Bone marrow smear. Cropped around one cell:
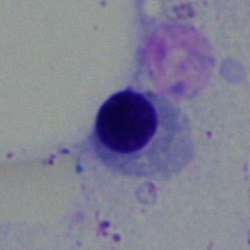
Showing a nucleated red cell.